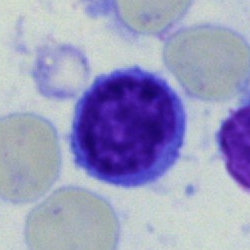

Single-cell crop from a bone marrow smear: lymphocyte.